Bone marrow aspirate smear:
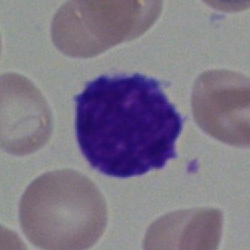
Morphological class — lymphocyte.